Bone marrow aspirate smear. 40× oil immersion — 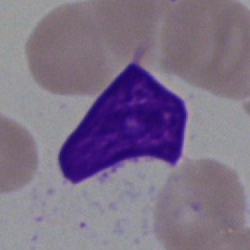 Morphological class — artifact.